Bone marrow aspirate smear
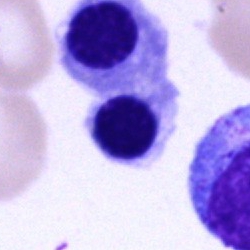 Cell at the center identified as an erythroblast.